Bone marrow smear:
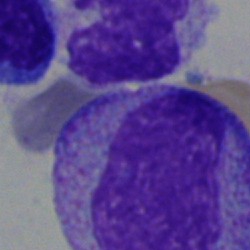 Specimen: bone marrow aspirate smear.
Cell: progranulocyte.